Peripheral blood film
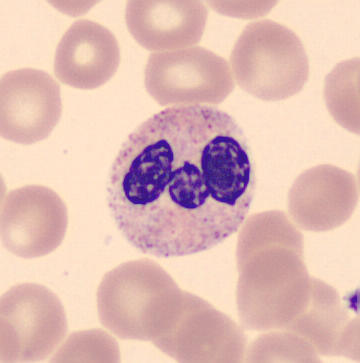Identified as a polymorphonuclear neutrophil.